Field centered on one cell; bone marrow smear:
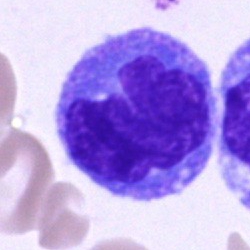
Impression → monocyte.